40× oil immersion. Bone marrow aspirate smear:
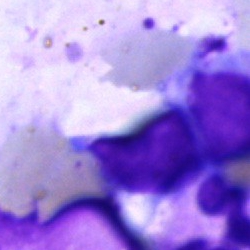

Classification: artefact.